250×250 · cell of interest centered in the field · bone marrow smear — 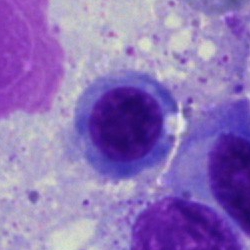

Q: What type of cell is this?
A: This is an erythroblast.